Bone marrow aspirate smear
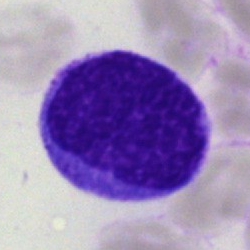 Cell type — lymphocyte.